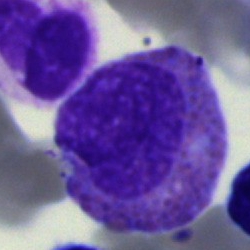 Showing an eosinophil.